250 by 250 pixels; bone marrow smear: 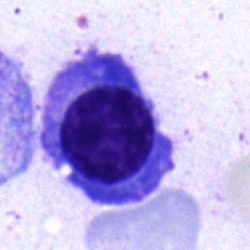
Q: Which cell type is shown here?
A: Plasmacyte.